Bone marrow smear:
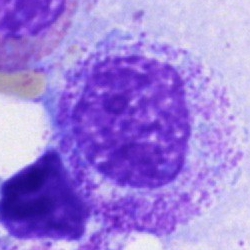

Q: What type of cell is this?
A: Promyelocyte.